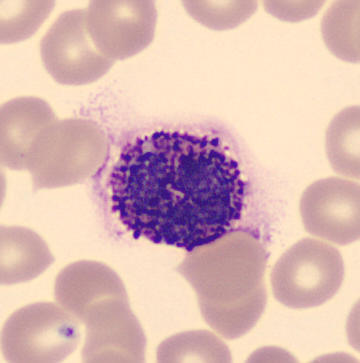
{"cell_type": "basophilic granulocyte"}